40× objective, oil immersion. Bone marrow aspirate smear:
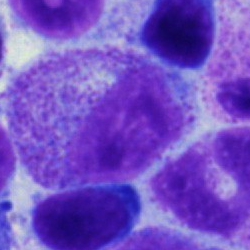

Impression → myelocyte.